Cropped around one cell; bone marrow aspirate smear; May-Grünwald-Giemsa stain — 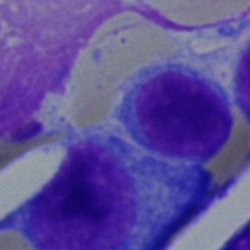
Specimen: bone marrow aspirate smear.
Cell: lymphocyte.
Lineage: lymphoid.